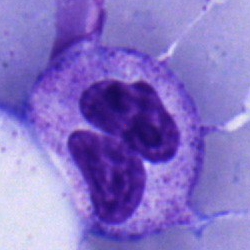Morphological class — neutrophil (segmented).